Bone marrow aspirate smear.
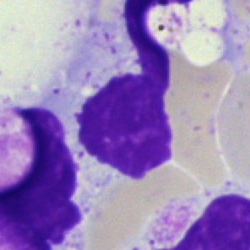
Artifact.